Bone marrow aspirate smear. May-Grünwald-Giemsa/Pappenheim stain
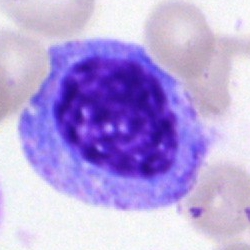
Q: What type of cell is this?
A: It is a progranulocyte.